Bone marrow aspirate smear: 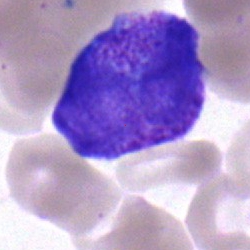

Q: What is shown here?
A: This is a blast cell.